Bone marrow smear.
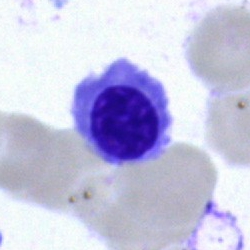

Cell: erythroblast.